MGG-stained. 250 by 250 pixels. Bone marrow aspirate smear: 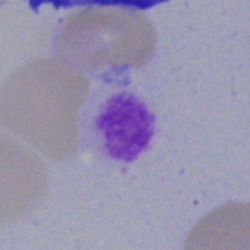

Artifact.